Field centered on one cell · bone marrow aspirate smear · 250×250 px
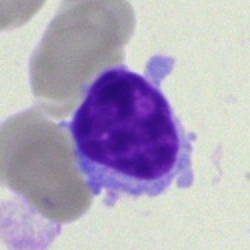
Morphology consistent with a lymphocyte.